Bone marrow aspirate smear: 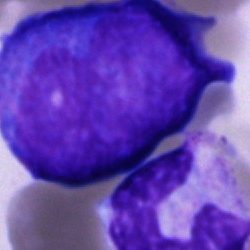

Specimen: bone marrow aspirate smear.
Classification: blast cell.